Bone marrow aspirate smear — 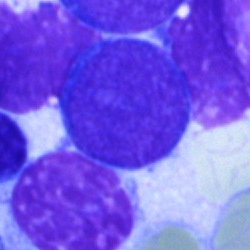This is a blast cell.